Bone marrow smear.
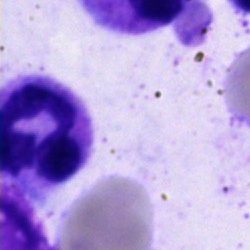

Morphology consistent with a neutrophil (segmented).